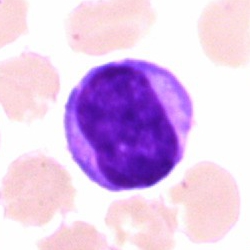Specimen: bone marrow smear.
Morphological class: lymphocyte.
Lineage: lymphoid.